Image size 250×250; bone marrow smear — 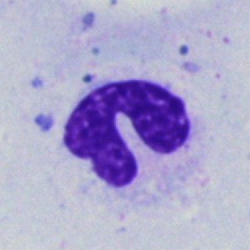Specimen: bone marrow smear.
Cell: polymorphonuclear neutrophil.